Bone marrow aspirate smear
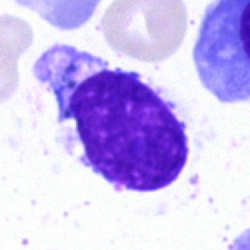 This is a lymphocyte.